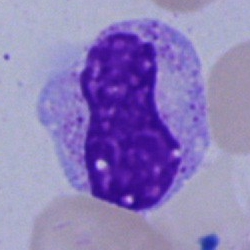Morphology — neutrophil (band).